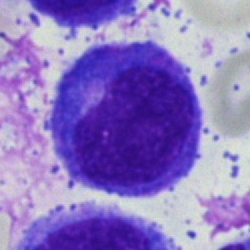

Cell type = promyelocyte.